Bone marrow smear: 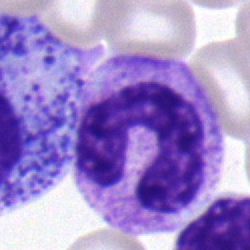Morphology — band-form neutrophil.